Bone marrow aspirate smear: 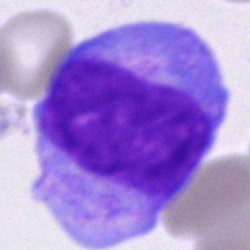The cell shown is a blast.